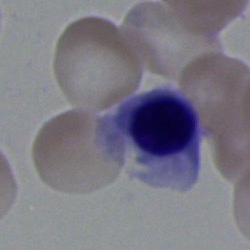
Q: What is shown here?
A: A nucleated red blood cell.